Bone marrow aspirate smear — 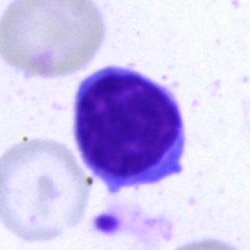 Morphological class — lymphocyte.